Bone marrow smear
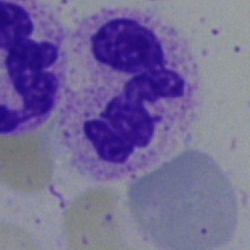

The morphological class is segmented neutrophil.